Pappenheim-stained; bone marrow smear:
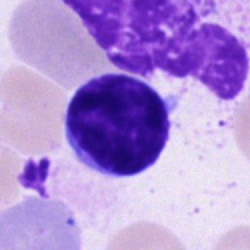

Morphological class: lymphocyte.